Bone marrow smear.
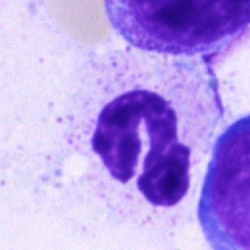 A polymorphonuclear neutrophil.